Romanowsky-type stain · peripheral blood smear
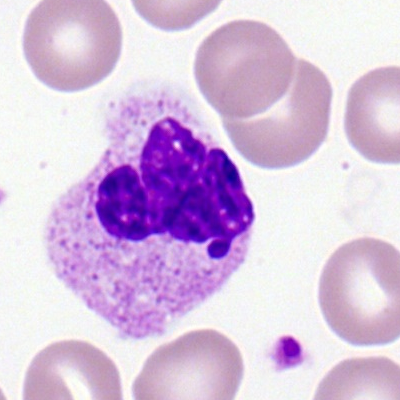Cell — segmented neutrophil.